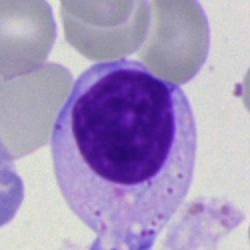A lymphocyte.